May-Grünwald-Giemsa/Pappenheim stain · bone marrow smear: 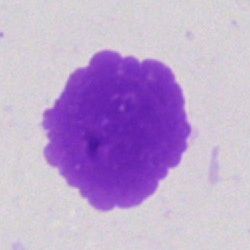
Morphological class = artifact.